250×250; bone marrow aspirate smear — 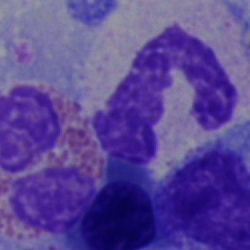 Impression — polymorphonuclear neutrophil.